Image size 250×250 · Pappenheim-stained · bone marrow aspirate smear — 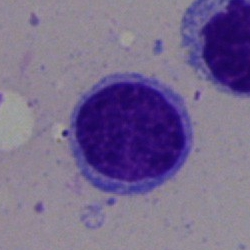Q: Which cell type is shown here?
A: It is a lymphocyte.